Bone marrow aspirate smear; 40× oil immersion: 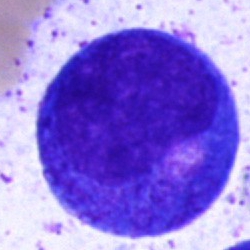

Cell at the center identified as a promyelocyte.